Bone marrow smear: 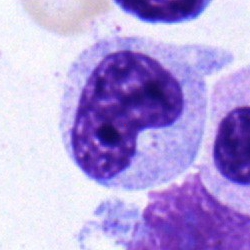

The cell shown is a metamyelocyte.